Bone marrow smear — 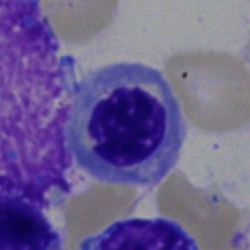
Showing a normoblast.